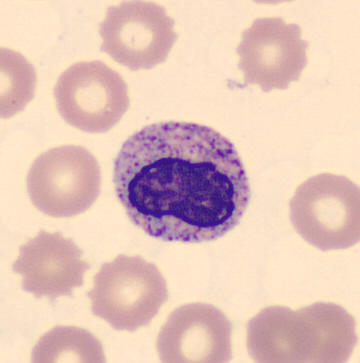
Image: Peripheral blood smear.

This is a metamyelocyte.